Bone marrow smear:
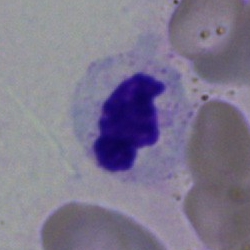Impression → neutrophil (segmented).